Brightfield, 40× oil-immersion objective. Bone marrow smear: 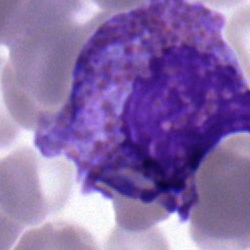 Q: What type of cell is this?
A: It is an eosinophil.